Bone marrow aspirate smear.
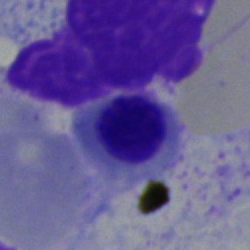

Nucleated red cell.